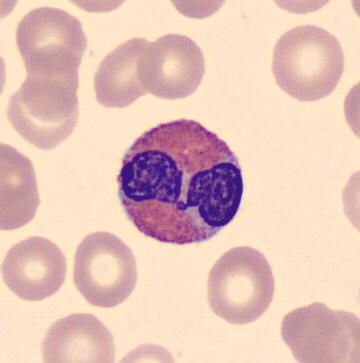

Q: Which cell type is shown here?
A: An eosinophil. Preparation: Imaged on a CellaVision DM96 analyser · May-Grünwald-Giemsa-stained · peripheral blood smear.